Bone marrow aspirate smear; image size 250×250; May-Grünwald-Giemsa stain:
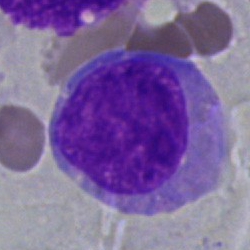The classification is blast.